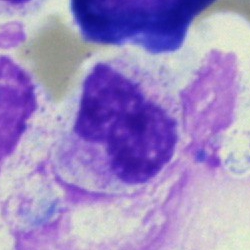
Cell — metamyelocyte.